Brightfield, 40× oil-immersion objective; bone marrow aspirate smear — 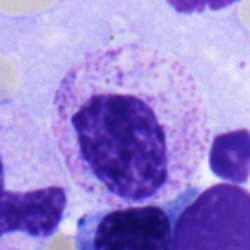 Cell type: myelocyte.